250×250. Bone marrow aspirate smear:
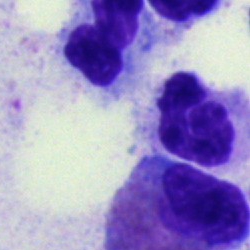This is a polymorphonuclear neutrophil.